250 by 250 pixels. Bone marrow smear. 40× oil immersion — 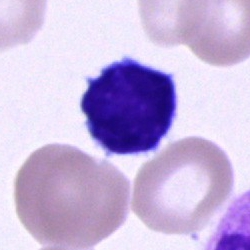 Morphological class — lymphocyte.